Brightfield, 40× oil-immersion objective; bone marrow aspirate smear: 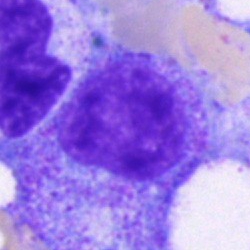

Cell = progranulocyte.